Peripheral blood film · Romanowsky-stained.
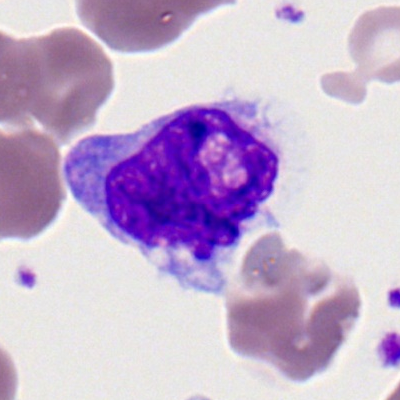Impression → monocyte.